MGG-stained · brightfield, 40× oil-immersion objective · bone marrow smear.
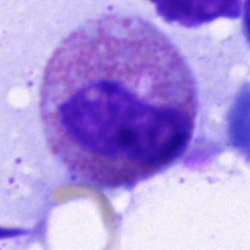

Showing an eosinophil.